Bone marrow aspirate smear; cropped around one cell; May-Grünwald-Giemsa stain — 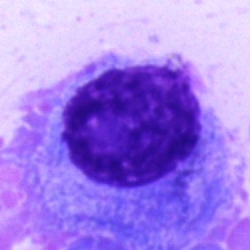Cell — plasma cell.